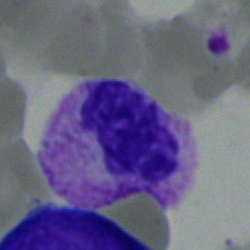Impression → segmented neutrophil.